Bone marrow smear: 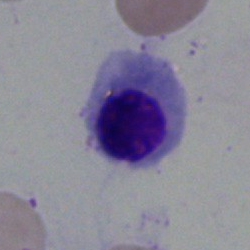Morphology consistent with a nucleated red cell.